May-Grünwald-Giemsa stain · bone marrow aspirate smear · brightfield microscopy, 40× oil immersion
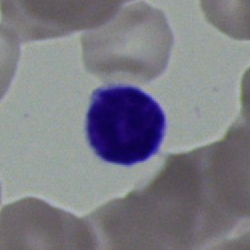
Q: What cell is this?
A: A lymphocyte.